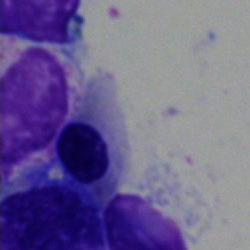 Cell type — nucleated red cell.